250×250 · bone marrow aspirate smear · 40× oil immersion: 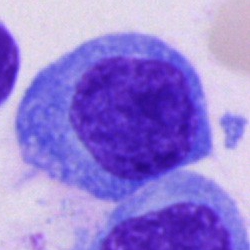 Specimen: bone marrow aspirate smear.
Cell: plasmacyte.
Lineage: lymphoid.